Bone marrow smear — 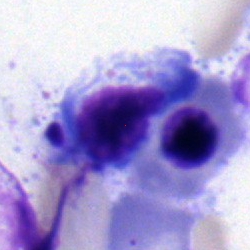 Morphology — lymphocyte.